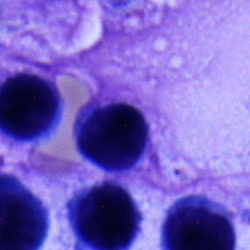

Bone marrow smear showing a lymphocyte.